Bone marrow smear — 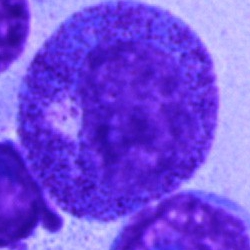

The cell type is progranulocyte.